Peripheral blood film:
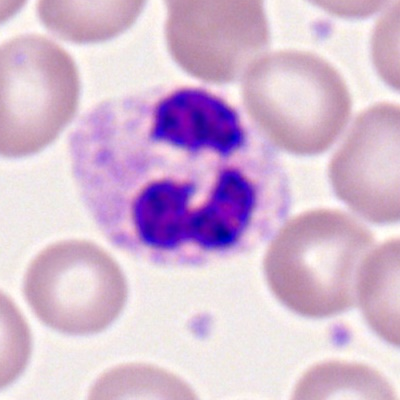

The cell shown is a polymorphonuclear neutrophil.